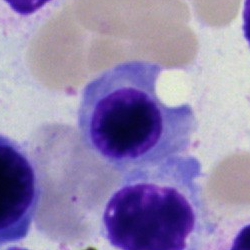 Q: Identify the cell.
A: It is a nucleated red cell.